Bone marrow smear — 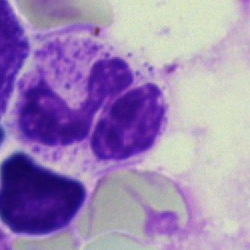

Polymorphonuclear neutrophil.